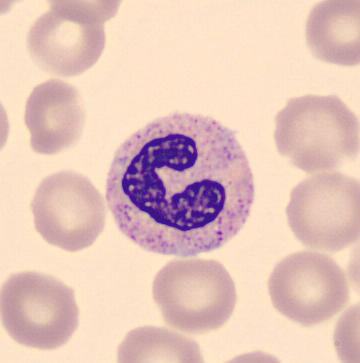
Peripheral blood smear.

This is a band neutrophil.